250×250 · bone marrow aspirate smear — 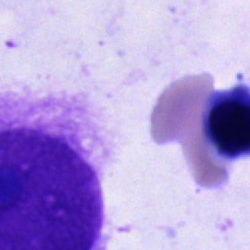
Classification = unidentifiable cell.